Bone marrow aspirate smear; brightfield microscopy, 40× oil immersion: 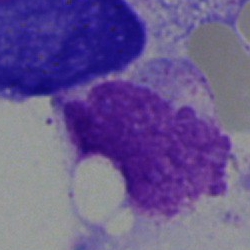
Cell at the center identified as an artefact.